Bone marrow smear. 250 by 250 pixels.
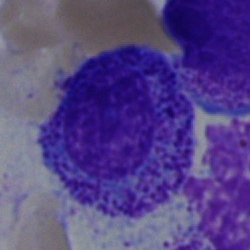 Specimen: bone marrow aspirate smear.
Cell type: myelocyte.